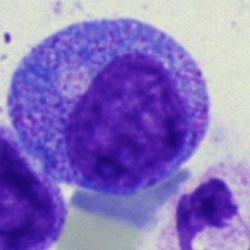

Cell = progranulocyte.